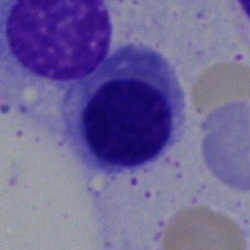 Q: What is shown here?
A: Normoblast.